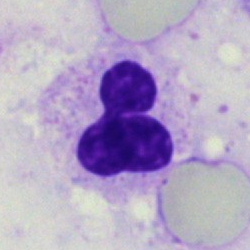

Morphology → neutrophil (segmented).